Romanowsky-stained · peripheral blood film · M8 digital microscope (Precipoint), 100× oil immersion:
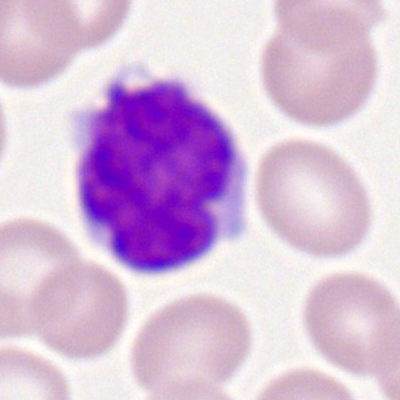
Cell type — typical lymphocyte.